Cell of interest centered in the field · bone marrow aspirate smear:
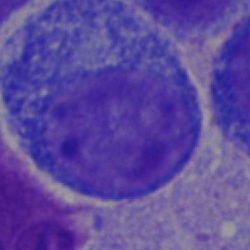 Promyelocyte.